Bone marrow aspirate smear.
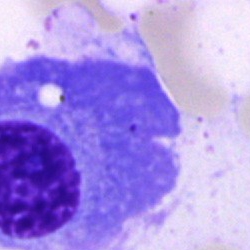Showing a plasma cell.